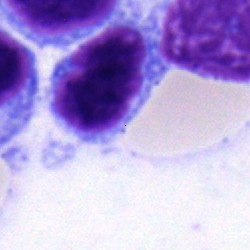Q: Which cell type is shown here?
A: A lymphocyte.